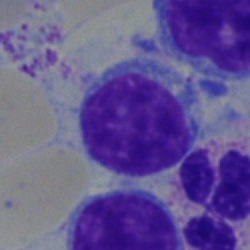
Showing a lymphocyte.